Bone marrow smear. 250 by 250 pixels. Single-cell crop:
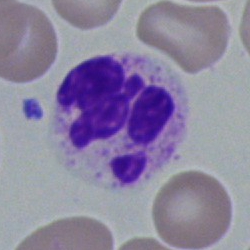 Morphological class: neutrophil (segmented).